Bone marrow smear
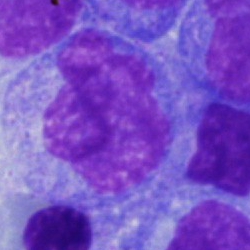 Morphology — monocyte.